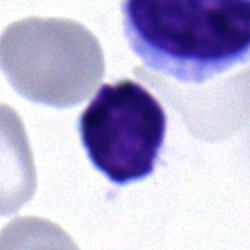Specimen: bone marrow aspirate smear.
Cell: lymphocyte.